Bone marrow aspirate smear
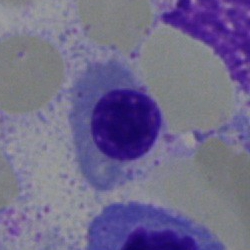
Specimen: bone marrow aspirate smear.
Cell: normoblast.
Lineage: erythroid.